MGG-stained. Bone marrow aspirate smear
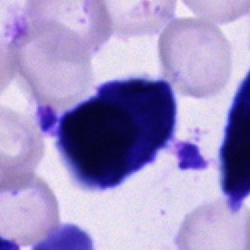Cell type — unidentifiable cell.